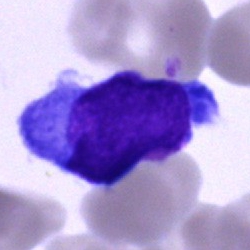

Impression — blast cell.